Bone marrow aspirate smear — 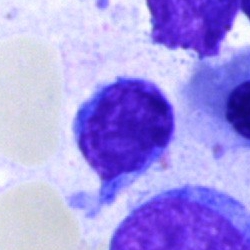 Q: What is the morphological classification of this cell?
A: Lymphocyte.